Bone marrow aspirate smear. Brightfield, 40× oil-immersion objective. May-Grünwald-Giemsa/Pappenheim stain:
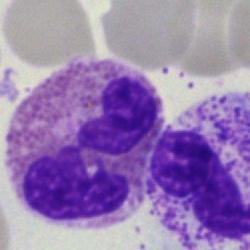 Morphology → eosinophil.